Peripheral blood smear. Romanowsky stain
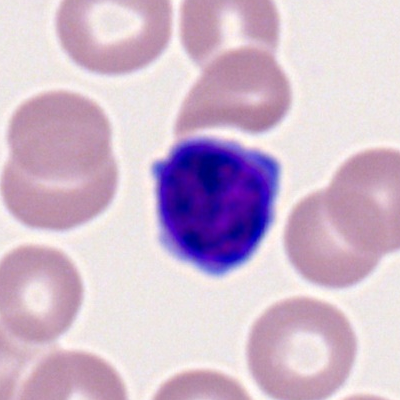

Classification: lymphocyte.